Bone marrow smear · MGG-stained.
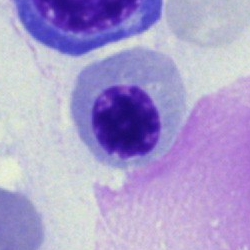

Classification — normoblast.